Bone marrow smear: 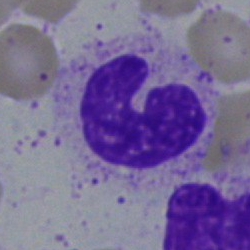

The morphological class is band neutrophil.